Bone marrow aspirate smear: 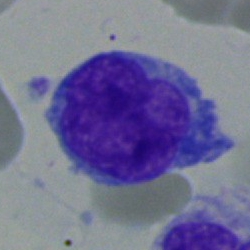The classification is blast.